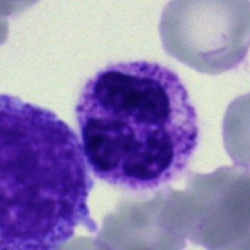
This is a segmented neutrophil.